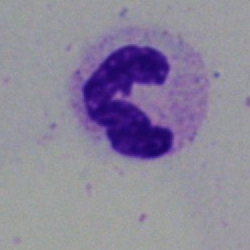
Q: What type of cell is this?
A: This is a neutrophil (segmented).